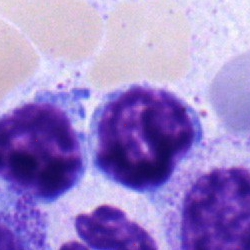 Bone marrow aspirate smear, cell at the center — lymphocyte.